Bone marrow aspirate smear:
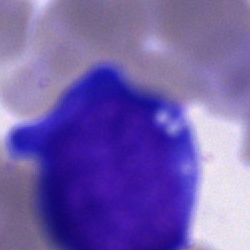 Morphology → pronormoblast.